Bone marrow smear; 250×250 px; 40× objective, oil immersion
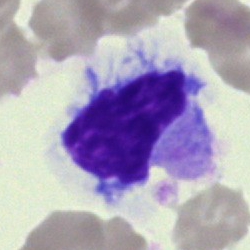 Showing a hairy cell.